Bone marrow smear — 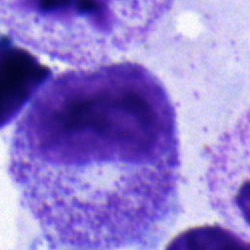Cell type = progranulocyte.